Pappenheim-stained. Bone marrow aspirate smear — 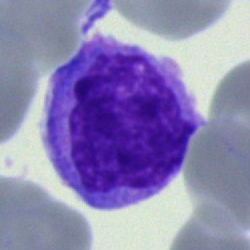
{"cell_type": "monocyte", "lineage": "myeloid"}